Peripheral blood film; 400×400 px:
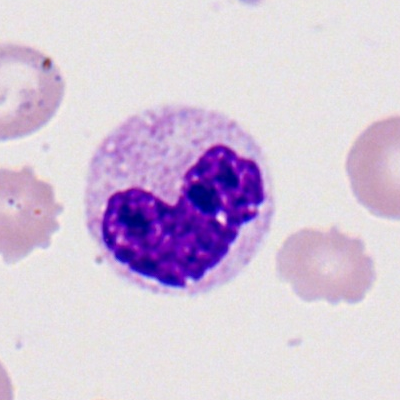 Morphology → band neutrophil.